Cell of interest centered in the field · bone marrow aspirate smear: 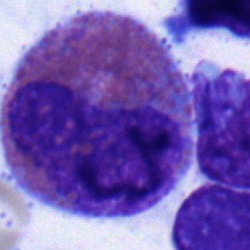
Specimen: bone marrow aspirate smear.
Cell: eosinophilic granulocyte.
Lineage: myeloid.